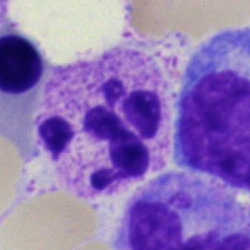The cell shown is a segmented neutrophil.